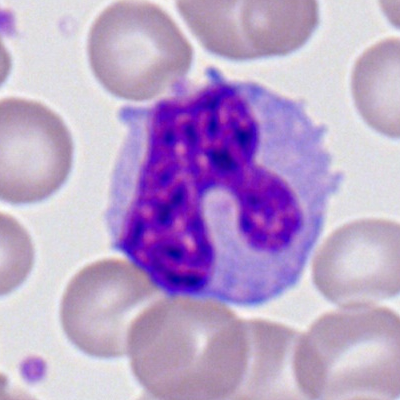A monocyte on a peripheral blood smear.